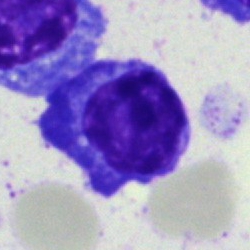

Cell type — plasmacyte.